Bone marrow aspirate smear · 250×250 — 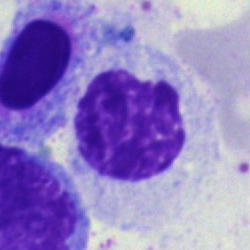{"cell_type": "artifact"}